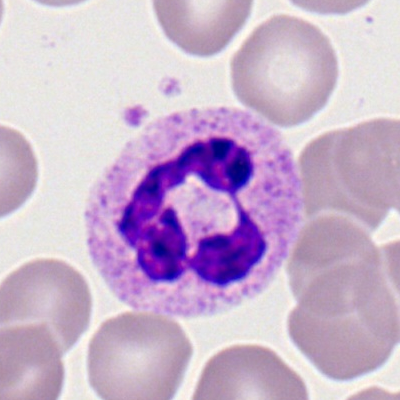

Classification — neutrophil (segmented).